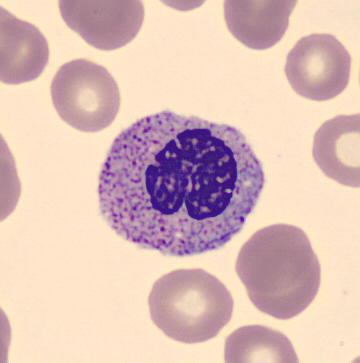

Q: What cell is this?
A: Metamyelocyte.